250×250 px; bone marrow smear; Pappenheim-stained: 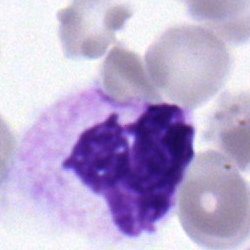
A neutrophil (segmented).